MGG-stained · bone marrow smear
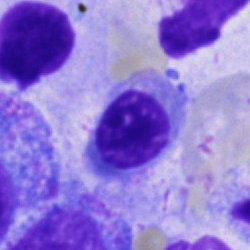
Cell — normoblast.